Bone marrow smear · 40× objective, oil immersion — 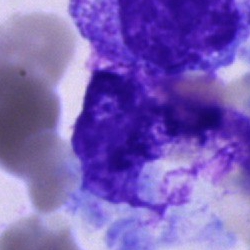Cell at the center identified as an artifact.